May-Grünwald-Giemsa stain · bone marrow aspirate smear: 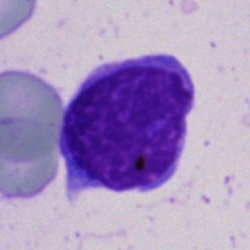

{"cell_type": "lymphocyte", "lineage": "lymphoid"}